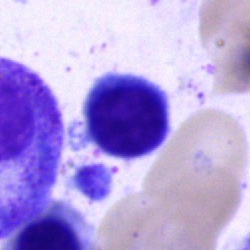 Impression — lymphocyte.